Bone marrow smear. Brightfield microscopy, 40× oil immersion. Cell of interest centered in the field.
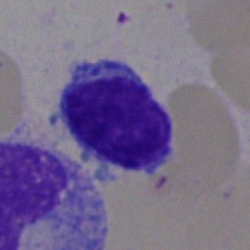
Morphology → lymphocyte.